Bone marrow aspirate smear
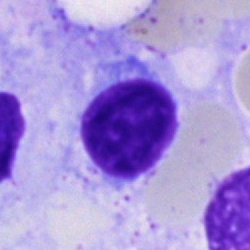
Cell at the center identified as a lymphocyte.